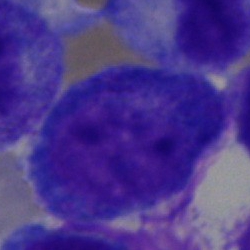

Impression → proerythroblast.